Field centered on one cell; peripheral blood film.
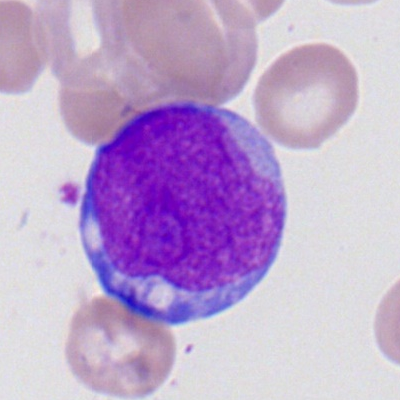
Q: What type of cell is this?
A: This is a myeloblast.